Bone marrow smear. 40× objective, oil immersion — 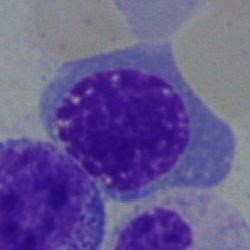

{"cell_type": "nucleated red blood cell", "lineage": "erythroid"}